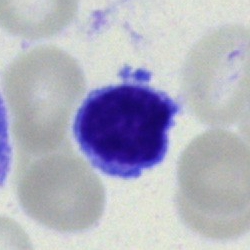
Q: Identify the cell.
A: This is a lymphocyte.